Bone marrow smear: 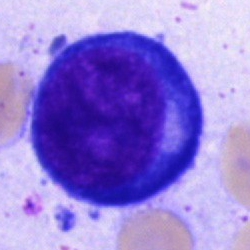 The classification is pronormoblast.